Peripheral blood smear — 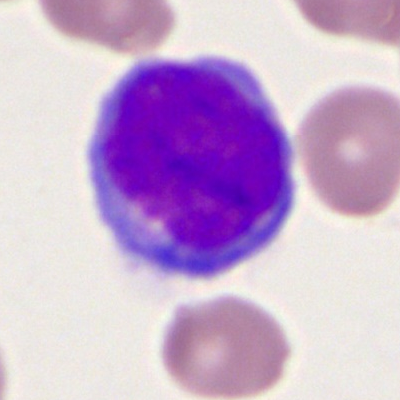 Classification: myeloblast.